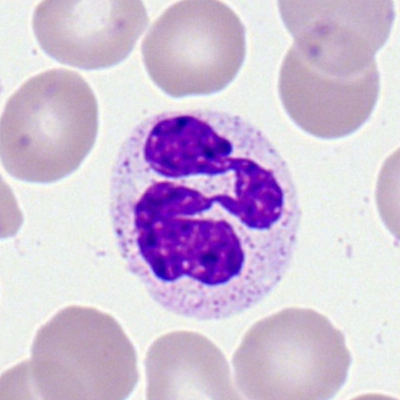A segmented neutrophil on a peripheral blood smear.